Bone marrow aspirate smear.
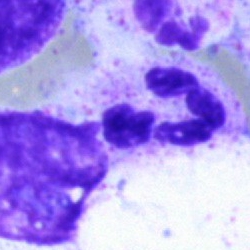

Cell type: polymorphonuclear neutrophil.